Bone marrow smear — 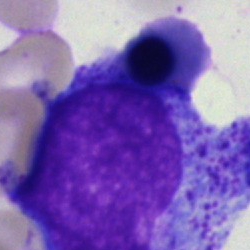 Cell type: progranulocyte.